Bone marrow smear — 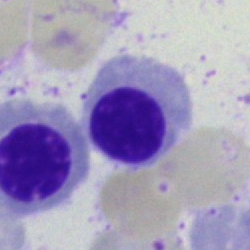
Morphology → erythroblast.